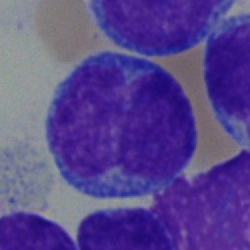Morphology consistent with a blast.